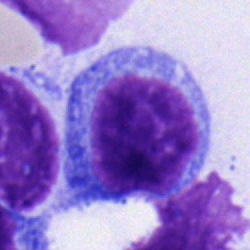

Classification — lymphocyte.